Bone marrow aspirate smear:
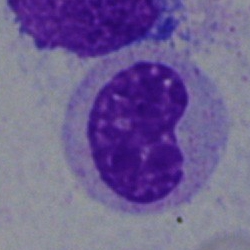

Morphology → metamyelocyte.